Field centered on one cell · bone marrow aspirate smear: 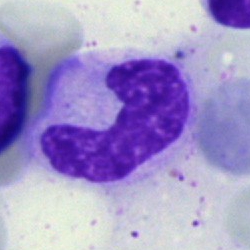

Specimen: bone marrow aspirate smear.
Morphological class: band neutrophil.